Peripheral blood film.
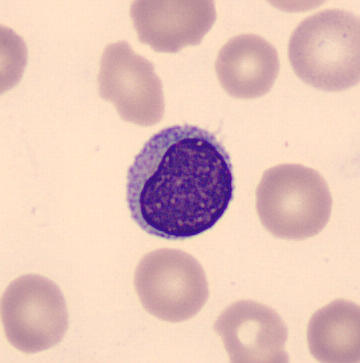 This is a lymphocyte.